Bone marrow aspirate smear · image size 250×250: 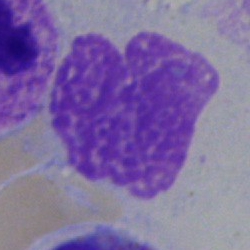
Q: What is shown here?
A: This is an artifact.